May-Grünwald-Giemsa/Pappenheim stain; bone marrow smear
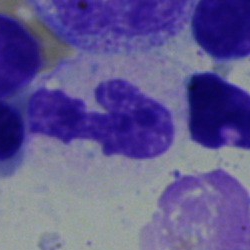 Cell = neutrophil (band).